Peripheral blood smear. Field centered on one cell — 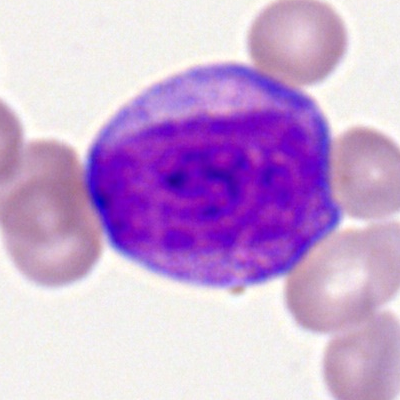 Morphology consistent with a progranulocyte.